CellaVision DM96. MGG-stained. Peripheral blood film: 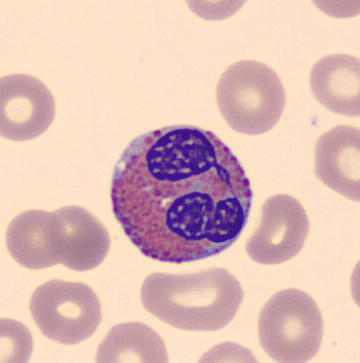Classification: eosinophil.